Bone marrow smear.
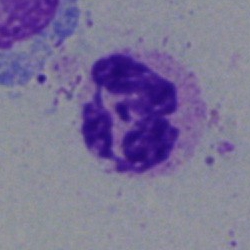 Cell type: neutrophil (segmented).